Single-cell crop; bone marrow aspirate smear — 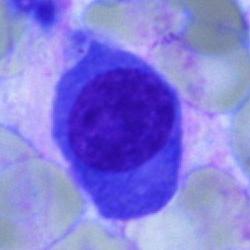The cell type is plasmacyte.